Bone marrow smear. May-Grünwald-Giemsa/Pappenheim stain
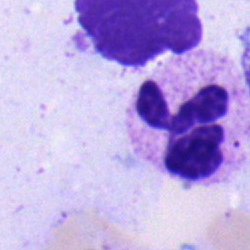Q: What type of cell is this?
A: This is a neutrophil (segmented).